Bone marrow smear:
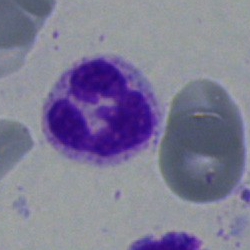 Q: Which cell type is shown here?
A: A polymorphonuclear neutrophil.